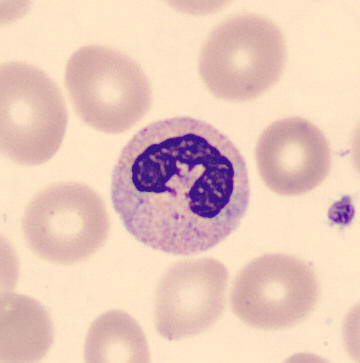 Preparation: Peripheral blood smear · MGG-stained · CellaVision DM96 digital cell image.

Morphology — neutrophil (band).